Bone marrow smear. 40× objective, oil immersion.
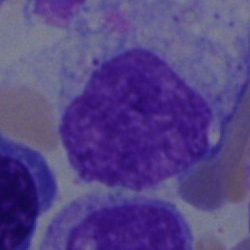

Impression → artifact.